Bone marrow smear:
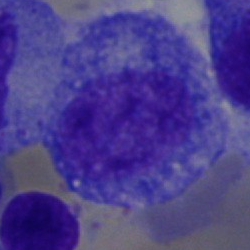 Cell type = promyelocyte.